Bone marrow smear; 250×250 px: 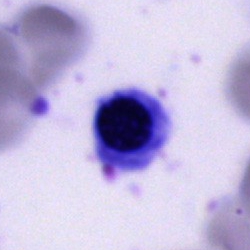A normoblast.